Brightfield microscopy, 40× oil immersion; bone marrow smear; cell of interest centered in the field:
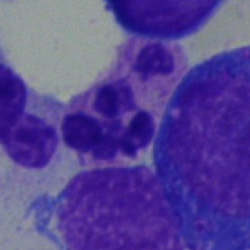
Morphology consistent with a segmented neutrophil.